Bone marrow aspirate smear:
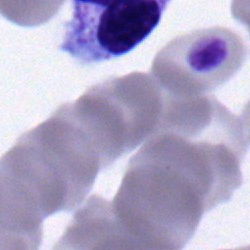 Cell at the center identified as a monocyte.